Bone marrow aspirate smear · single-cell crop · brightfield, 40× oil-immersion objective:
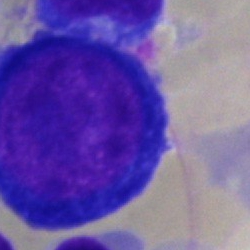

Showing a proerythroblast.